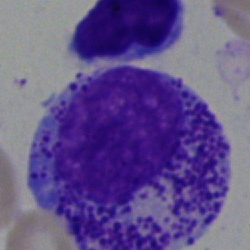

Bone marrow smear showing a myelocyte.